Bone marrow aspirate smear: 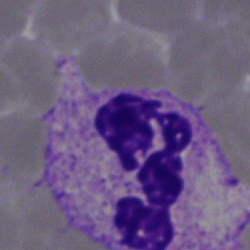 Morphological class = polymorphonuclear neutrophil.